Bone marrow smear
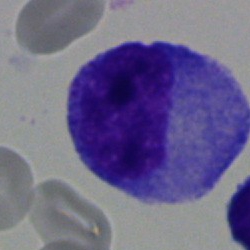Progranulocyte.